Bone marrow aspirate smear — 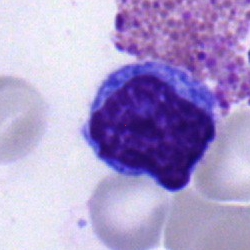

The cell shown is a lymphocyte.